Bone marrow smear. Cell of interest centered in the field
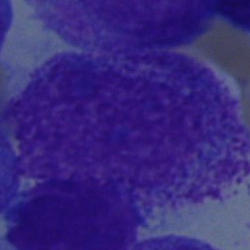 Morphological class = promyelocyte.